Single-cell crop; image size 250×250; bone marrow aspirate smear — 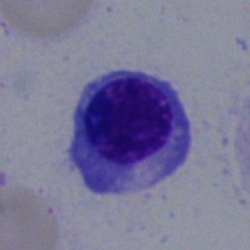
Specimen: bone marrow smear.
Cell type: nucleated red blood cell.
Lineage: erythroid.